Bone marrow smear.
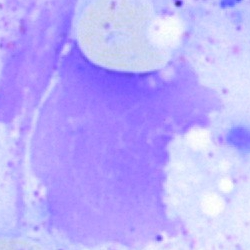The cell type is artifact.